Cropped around one cell; bone marrow aspirate smear
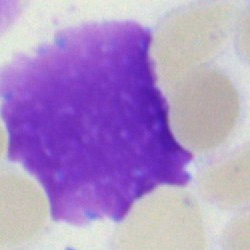 Morphology — artifact.